Romanowsky stain · peripheral blood smear.
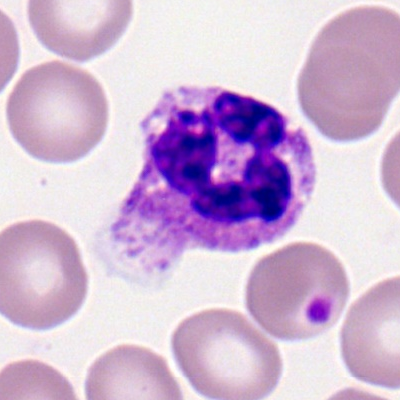Cell — neutrophil (segmented).